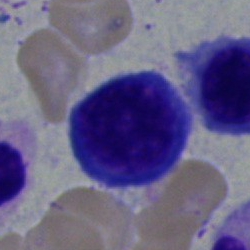 This is an erythroblast.